Brightfield microscopy, 40× oil immersion · bone marrow smear · Pappenheim-stained: 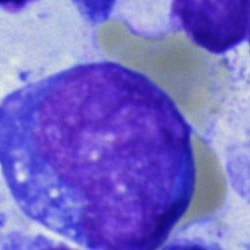
Specimen: bone marrow smear.
Cell: blast.